Peripheral blood smear.
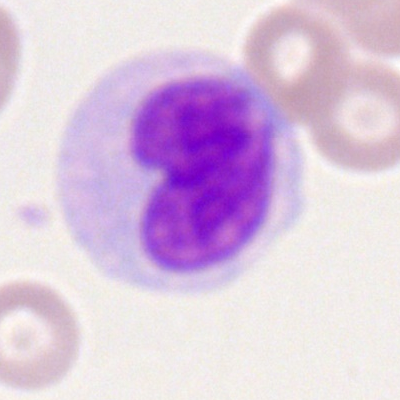

Cell at the center identified as a monocyte.